Bone marrow smear. Field centered on one cell — 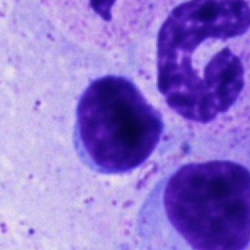
Specimen: bone marrow aspirate smear.
Cell: lymphocyte.